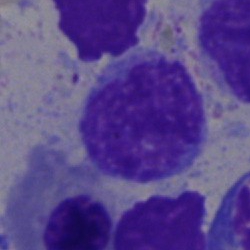
Bone marrow smear showing a lymphocyte.